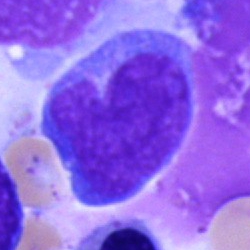The classification is blast.